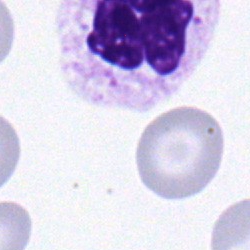 Morphological class — segmented neutrophil.